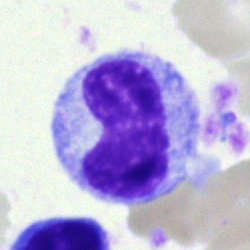 Specimen: bone marrow smear.
Cell: metamyelocyte.